Bone marrow aspirate smear.
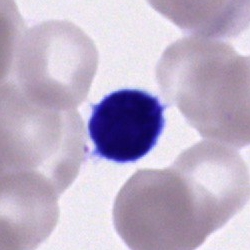

Morphology — lymphocyte.